Bone marrow smear.
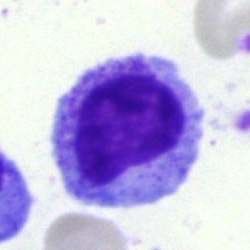Morphology consistent with a myelocyte.